Bone marrow smear:
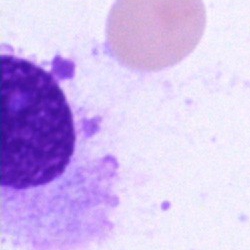

Showing an artifact.